Cell of interest centered in the field. Image size 250×250. Bone marrow smear: 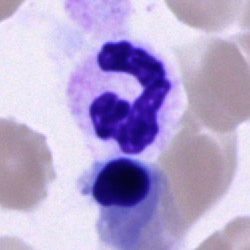Q: Which cell type is shown here?
A: This is a segmented neutrophil.